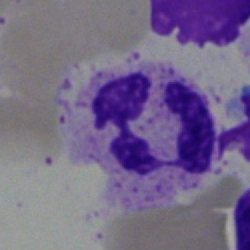
Morphology → polymorphonuclear neutrophil.